Cell of interest centered in the field; bone marrow smear.
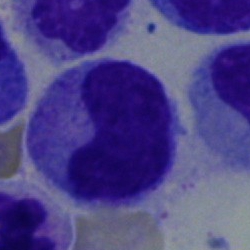Q: Which cell type is shown here?
A: Band-form neutrophil.